Peripheral blood film
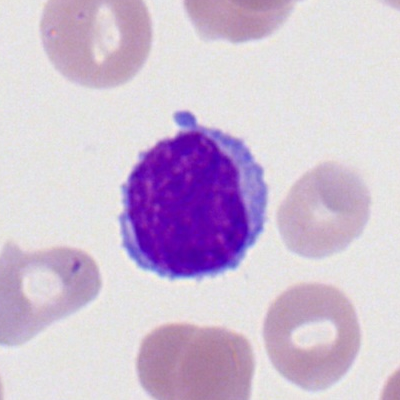

Specimen: peripheral blood film.
Morphological class: lymphocyte.
Lineage: lymphoid.